Cropped around one cell. Bone marrow smear. 250 by 250 pixels
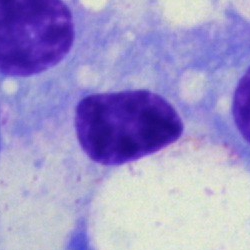
{"cell_type": "artefact"}